40× objective, oil immersion. Bone marrow aspirate smear. Pappenheim-stained: 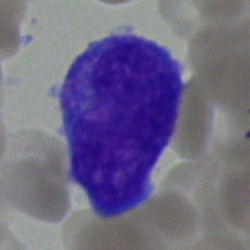 Q: Identify the cell.
A: A blast cell.